Bone marrow smear: 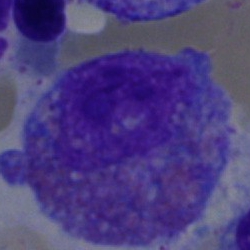
Specimen: bone marrow smear.
Cell: eosinophil.
Lineage: myeloid.